Bone marrow smear
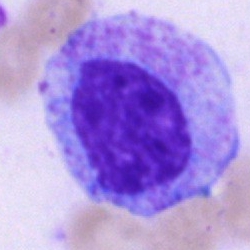

Impression → progranulocyte.